Bone marrow aspirate smear. 40× oil immersion: 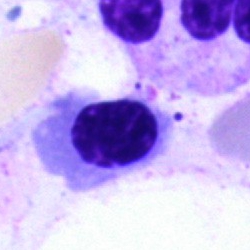 This is a nucleated red cell.